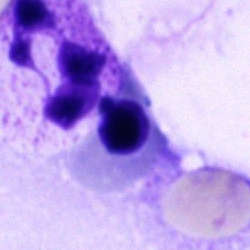 Q: What is the morphological classification of this cell?
A: This is a polymorphonuclear neutrophil.